Bone marrow smear — 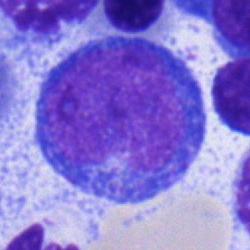Cell type: promyelocyte.